Pappenheim-stained; bone marrow smear; brightfield microscopy, 40× oil immersion: 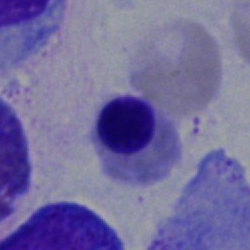

Impression — nucleated red cell.